Bone marrow smear: 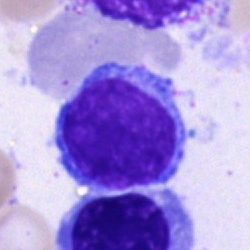Impression — lymphocyte.